Bone marrow smear · cell of interest centered in the field · Pappenheim-stained
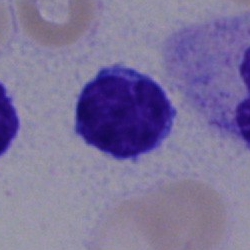Showing a lymphocyte.